Bone marrow smear:
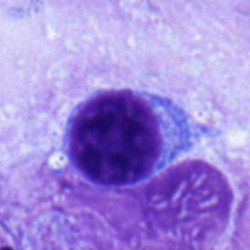

Lymphocyte.